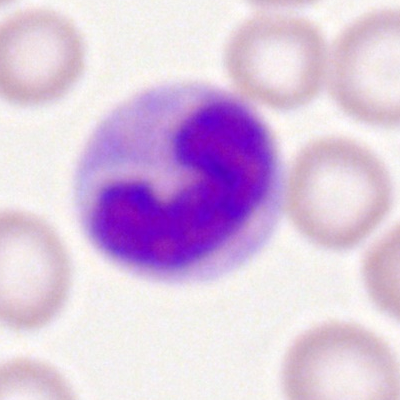

Band-form neutrophil.